Bone marrow smear: 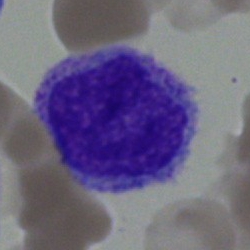 Q: What is the morphological classification of this cell?
A: Monocyte.